400 by 400 pixels · peripheral blood film: 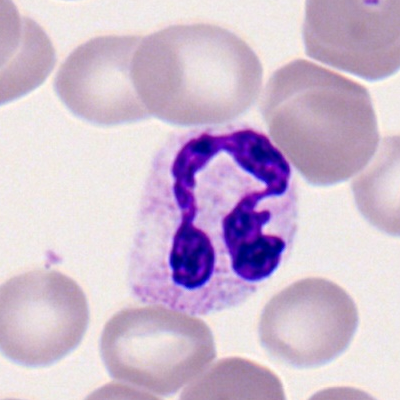

Q: Which cell type is shown here?
A: A neutrophil (segmented).